Bone marrow smear:
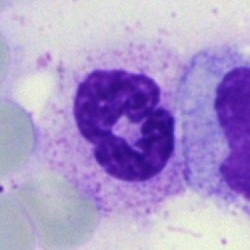
Q: Identify the cell.
A: It is a neutrophil (segmented).